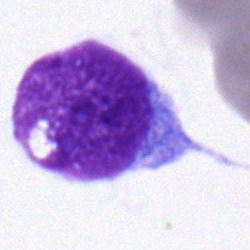Cell at the center identified as a lymphocyte.